Bone marrow aspirate smear:
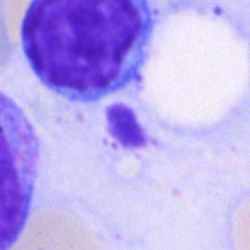Cell type: lymphocyte.